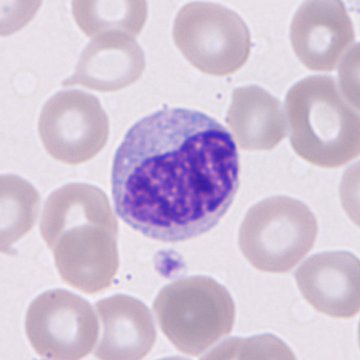
CellaVision DM96; peripheral blood smear.
{"cell_type": "immature granulocyte (promyelocyte, myelocyte or metamyelocyte)", "lineage": "myeloid"}